Bone marrow smear:
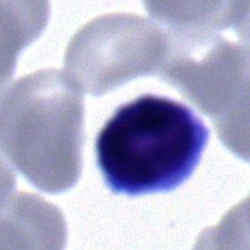

Q: What cell is this?
A: This is a lymphocyte.